Romanowsky-type stain · cell of interest centered in the field · peripheral blood smear.
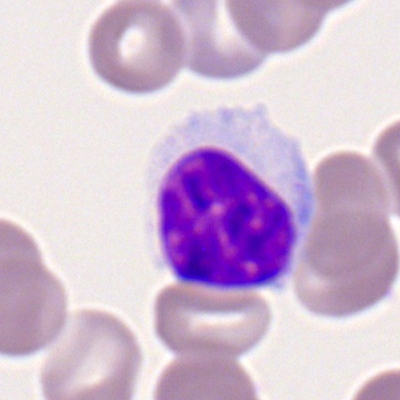Showing a typical lymphocyte.